Bone marrow aspirate smear:
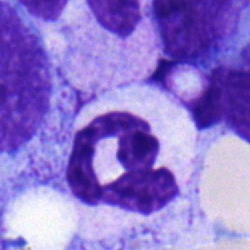 Morphological class: segmented neutrophil.